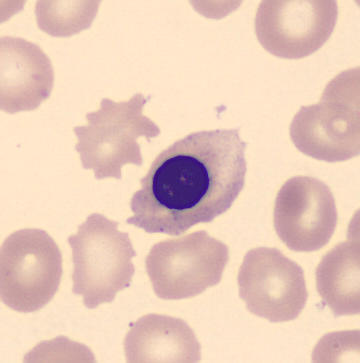

Peripheral blood film.

Morphological class = nucleated red cell.